Bone marrow smear
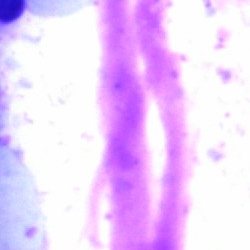

Morphological class: artefact.